M8 digital microscope (Precipoint), 100× oil immersion. Peripheral blood smear. 400×400 px:
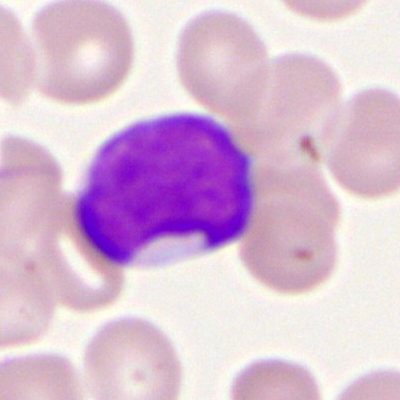
This is a myeloid blast.